Bone marrow aspirate smear:
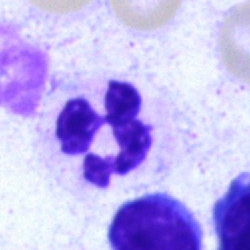
Q: What cell is this?
A: Segmented neutrophil.